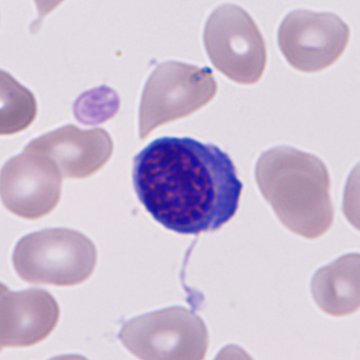
{"cell_type": "erythroblast"}